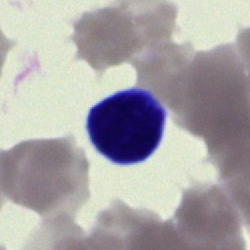Q: Identify the cell.
A: It is an unidentifiable cell.